40× objective, oil immersion. Image size 250×250. Bone marrow aspirate smear — 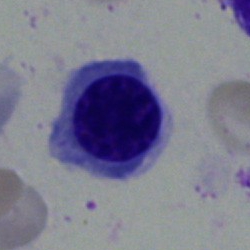
Showing a nucleated red blood cell.